Bone marrow aspirate smear — 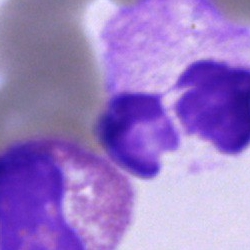

Q: What is the morphological classification of this cell?
A: This is a segmented neutrophil.